Bone marrow smear:
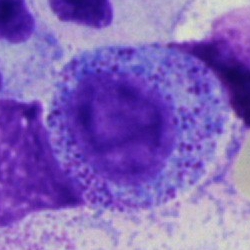 A promyelocyte.